Bone marrow aspirate smear · brightfield microscopy, 40× oil immersion
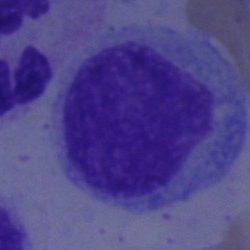
This is a monocyte.